Pappenheim-stained; bone marrow aspirate smear; cropped around one cell — 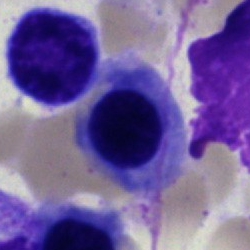 Q: What cell is this?
A: It is a nucleated red blood cell.